Brightfield microscopy, 40× oil immersion · bone marrow smear.
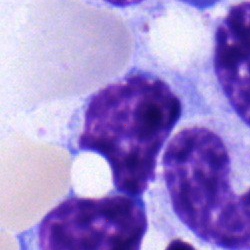
The cell type is lymphocyte.